40× objective, oil immersion; bone marrow smear; Pappenheim-stained
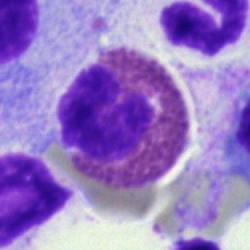 The cell shown is an eosinophil.